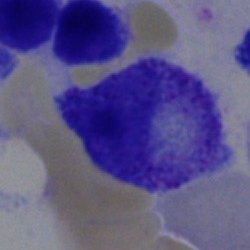
Cell type — myelocyte.